400×400; peripheral blood film.
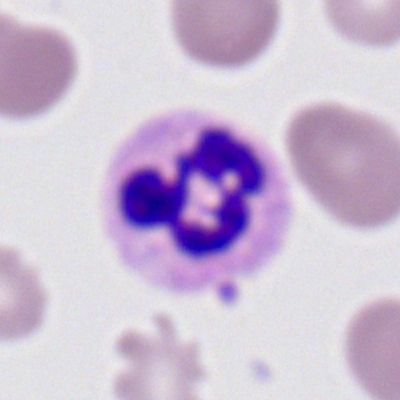
Morphological class = polymorphonuclear neutrophil.